Bone marrow smear; brightfield, 40× oil-immersion objective: 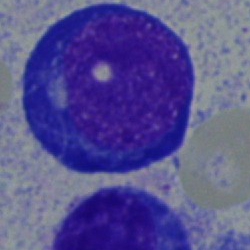 Cell = pronormoblast.